Bone marrow smear
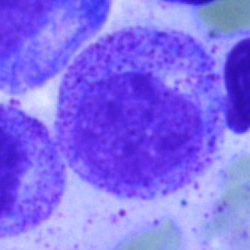 Morphology — myelocyte.